Field centered on one cell; 40× objective, oil immersion; bone marrow smear
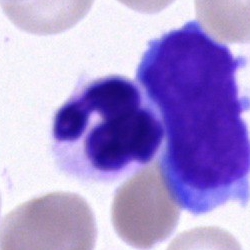 Morphology consistent with a polymorphonuclear neutrophil.